Bone marrow smear
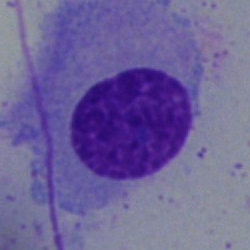

Morphological class = plasma cell.